Pappenheim-stained; bone marrow aspirate smear — 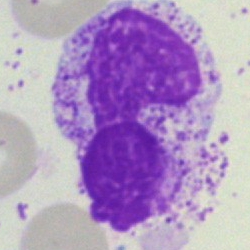

The classification is artifact.